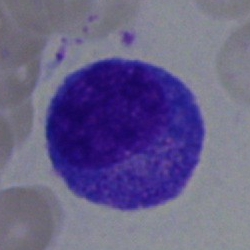
Cell at the center identified as a promyelocyte.